Image size 250×250 · bone marrow smear:
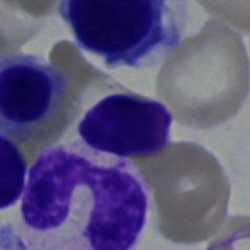Cell at the center identified as a segmented neutrophil.